Bone marrow aspirate smear — 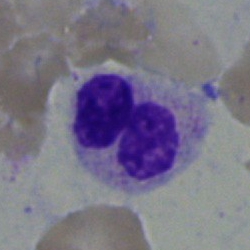Cell at the center identified as a segmented neutrophil.